250×250 px. Brightfield microscopy, 40× oil immersion. Bone marrow smear
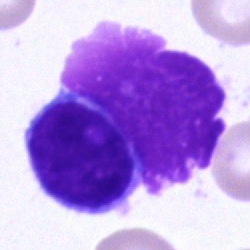 Q: What is shown here?
A: This is an artefact.